250×250 · field centered on one cell · bone marrow aspirate smear — 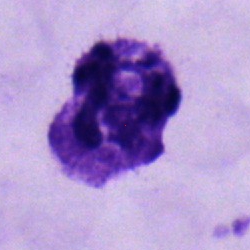 Q: What is shown here?
A: Segmented neutrophil.